Bone marrow aspirate smear — 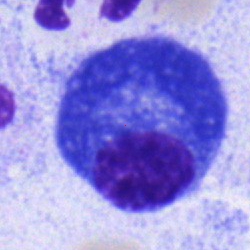The morphological class is plasmacyte.